Field centered on one cell; bone marrow smear; MGG-stained — 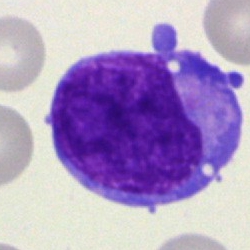

Showing a blast.